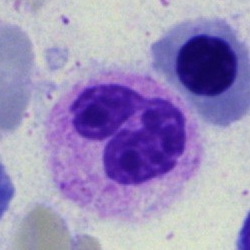
Showing a segmented neutrophil.